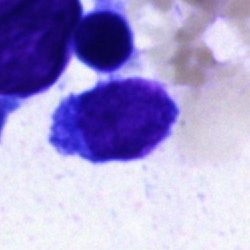
Specimen: bone marrow smear.
Cell: lymphocyte.